Peripheral blood film.
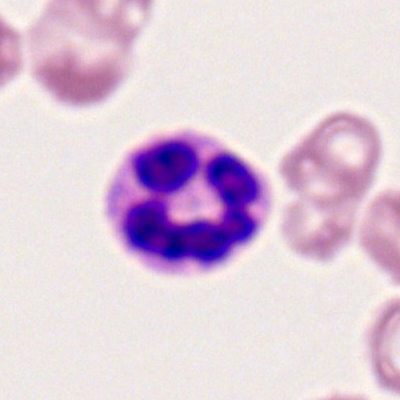The cell is polymorphonuclear neutrophil.